Bone marrow smear:
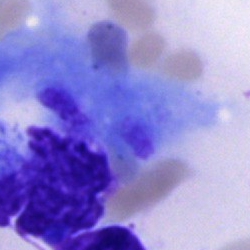Artefact.